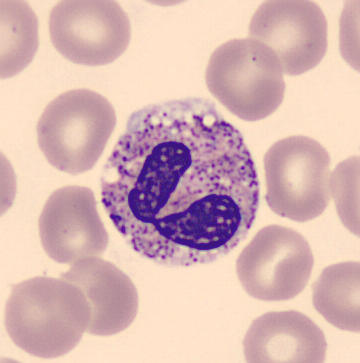Impression → segmented neutrophil.
Peripheral blood smear.